Bone marrow aspirate smear — 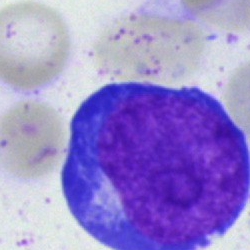

Cell at the center identified as a proerythroblast.